Bone marrow aspirate smear: 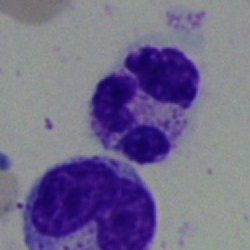

Polymorphonuclear neutrophil.